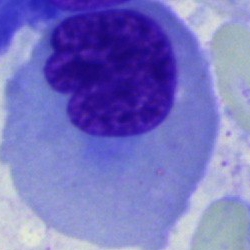Showing a nucleated red blood cell.